40× objective, oil immersion. Bone marrow smear. MGG-stained: 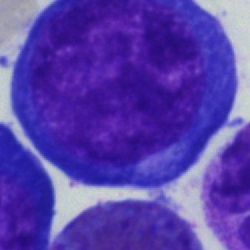
Cell — proerythroblast.